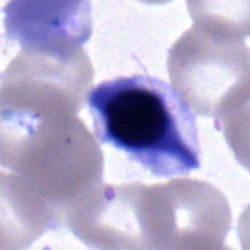
Q: What cell is this?
A: Erythroblast.